Bone marrow aspirate smear · Pappenheim-stained:
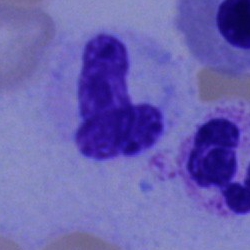A band-form neutrophil.